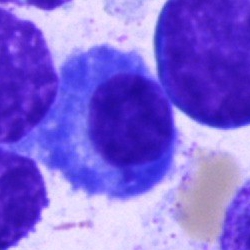Showing a plasma cell.